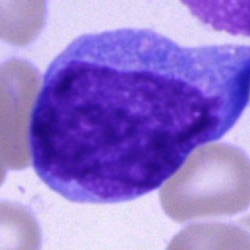 Impression — blast.